Bone marrow aspirate smear: 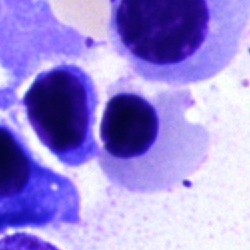Showing a nucleated red blood cell.